May-Grünwald-Giemsa stain · 250×250 · bone marrow smear.
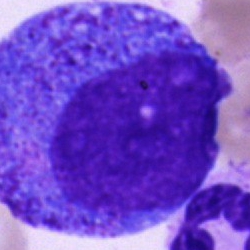 Q: What is shown here?
A: A progranulocyte.